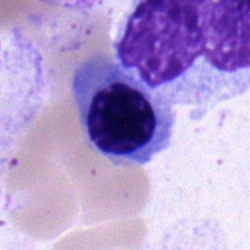
Morphological class = nucleated red blood cell.